Bone marrow smear.
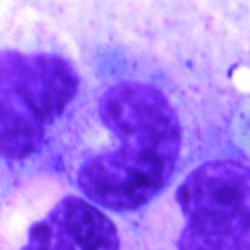Classification = band-form neutrophil.